Bone marrow aspirate smear:
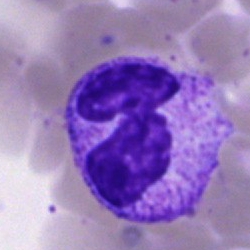 Impression → segmented neutrophil.